Bone marrow aspirate smear. Field centered on one cell. May-Grünwald-Giemsa/Pappenheim stain:
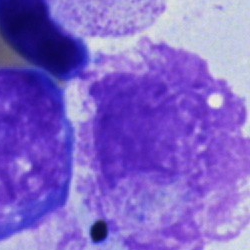An artefact.